Peripheral blood film; image size 400×400; Romanowsky-stained
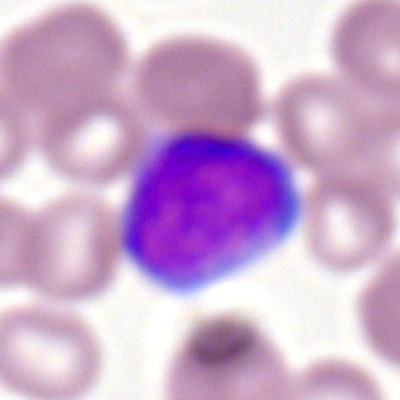
Specimen: peripheral blood smear.
Morphological class: myeloid blast.
Lineage: myeloid.